40× objective, oil immersion. Bone marrow aspirate smear — 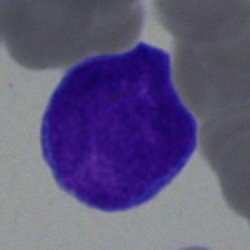
Q: What cell is this?
A: A blast cell.